M8 digital microscope (Precipoint), 100× oil immersion; peripheral blood film; Romanowsky-type stain.
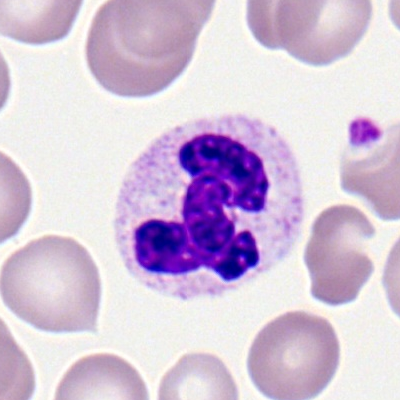Q: Which cell type is shown here?
A: It is a segmented neutrophil.